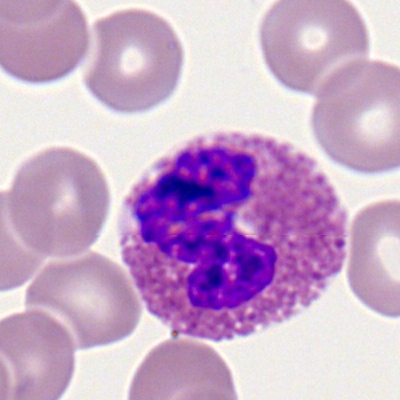 An eosinophil.